Bone marrow aspirate smear: 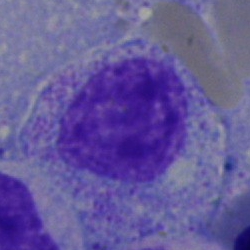Cell at the center identified as a myelocyte.